Bone marrow aspirate smear:
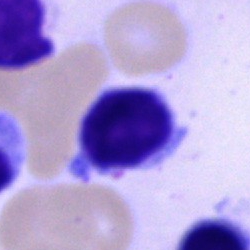

Classification: lymphocyte.